Peripheral blood smear; field centered on one cell:
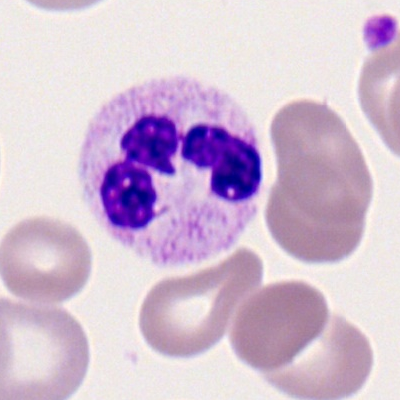

Impression — neutrophil (segmented).